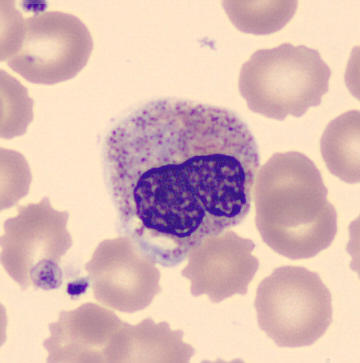 360×363 · peripheral blood film.

Cell = metamyelocyte.